Bone marrow smear:
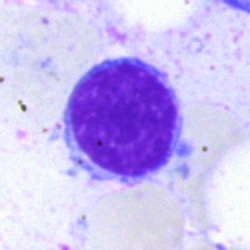
Cell = lymphocyte.